Bone marrow smear · 250 by 250 pixels · cell of interest centered in the field — 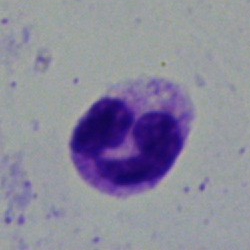

Specimen: bone marrow aspirate smear.
Morphological class: polymorphonuclear neutrophil.